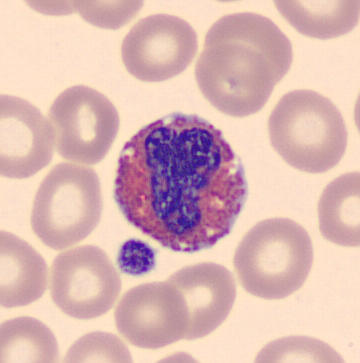Identified as an eosinophilic granulocyte.

Peripheral blood film.